Bone marrow aspirate smear:
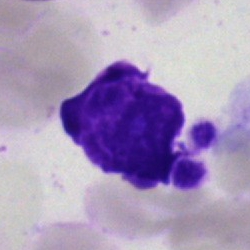

Cell at the center identified as an artefact.